Bone marrow smear: 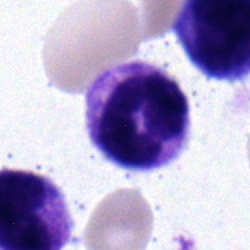 Q: What is the morphological classification of this cell?
A: A neutrophil (band).